40× oil immersion. Bone marrow smear: 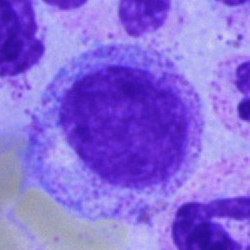

Cell at the center identified as a myelocyte.